Bone marrow smear; May-Grünwald-Giemsa stain: 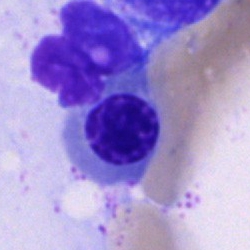 Morphological class = nucleated red cell.